250×250 px; brightfield microscopy, 40× oil immersion; bone marrow smear — 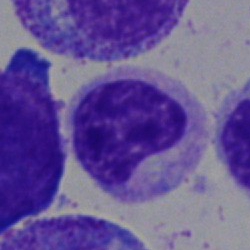This is a metamyelocyte.